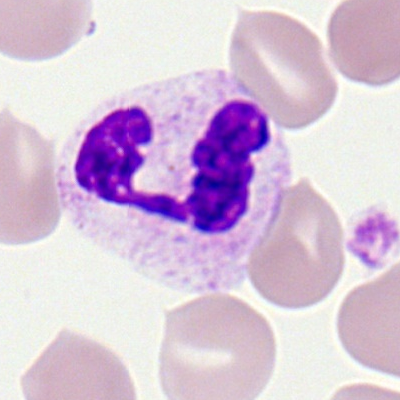Classification — polymorphonuclear neutrophil.